Bone marrow aspirate smear. Brightfield, 40× oil-immersion objective:
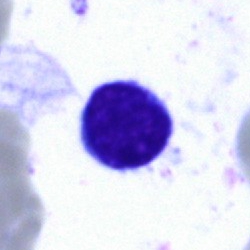Specimen: bone marrow aspirate smear.
Cell: lymphocyte.
Lineage: lymphoid.